Bone marrow smear.
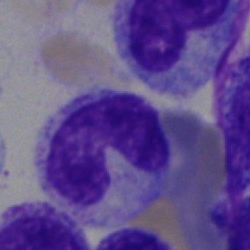A stab cell.